Peripheral blood smear · image size 400×400 — 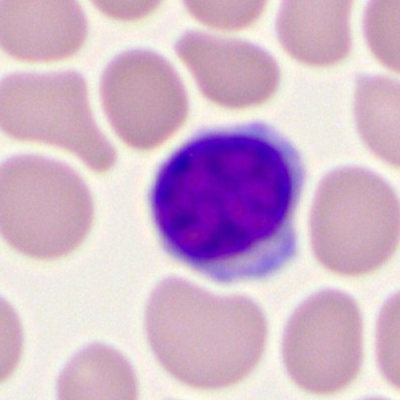

Morphology consistent with a lymphocyte.